Bone marrow smear:
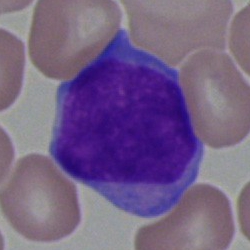 Morphology — blast cell.